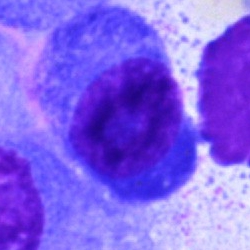
{"cell_type": "plasma cell"}